Bone marrow aspirate smear
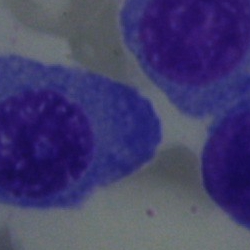 A plasmacyte.